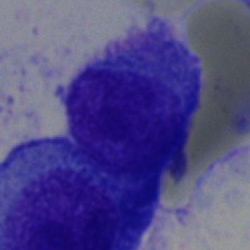

Specimen: bone marrow smear.
Classification: plasmacyte.
Lineage: lymphoid.